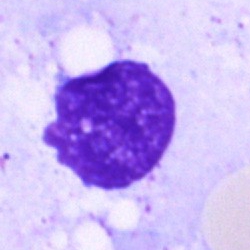

An artifact.